Bone marrow smear · Pappenheim-stained
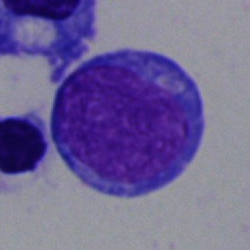

Specimen: bone marrow aspirate smear.
Cell type: blast cell.